Bone marrow smear · Pappenheim-stained:
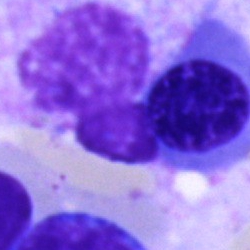
Showing an unidentifiable cell.